May-Grünwald-Giemsa/Pappenheim stain. Bone marrow smear.
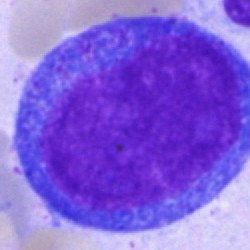

Cell at the center identified as a progranulocyte.